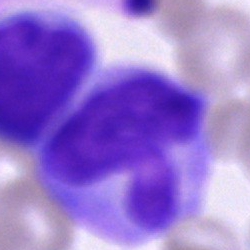Specimen: bone marrow aspirate smear.
Morphological class: unidentifiable cell.